Bone marrow aspirate smear.
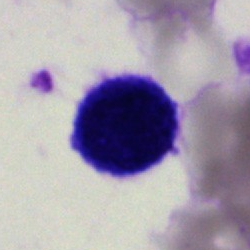
Morphological class = artefact.